Peripheral blood film · single-cell crop — 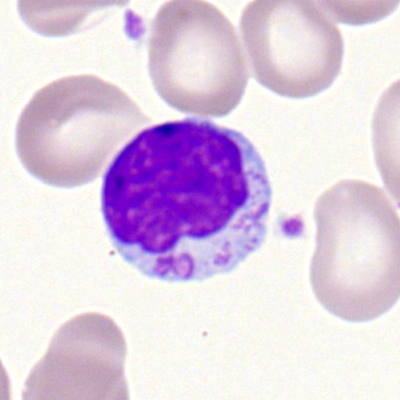
Lymphocyte.